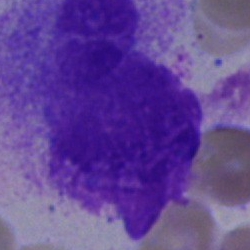
Bone marrow aspirate smear, cell at the center — artefact.